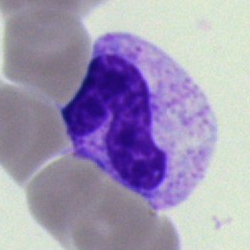
The morphological class is band neutrophil.